Bone marrow smear:
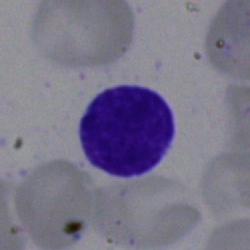
Specimen: bone marrow aspirate smear.
Morphological class: lymphocyte.